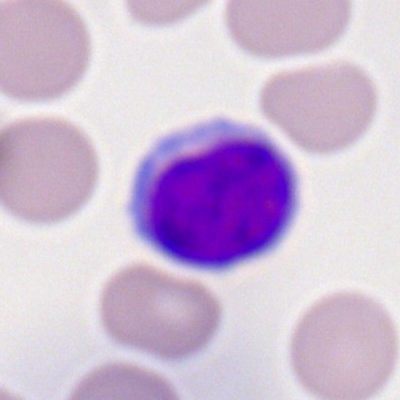Peripheral blood film, cell at the center — lymphocyte.